Bone marrow smear. May-Grünwald-Giemsa/Pappenheim stain. Cropped around one cell
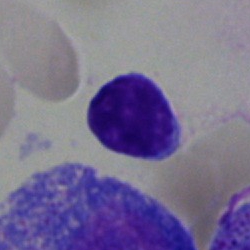

Cell = lymphocyte.